40× objective, oil immersion. Bone marrow smear. Field centered on one cell — 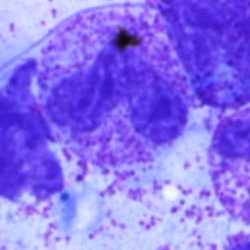Morphology — polymorphonuclear neutrophil.